Bone marrow smear · field centered on one cell:
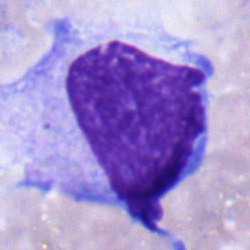

The cell shown is a blast.